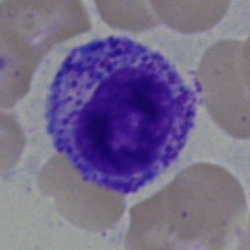
Q: What is the morphological classification of this cell?
A: It is a myelocyte.